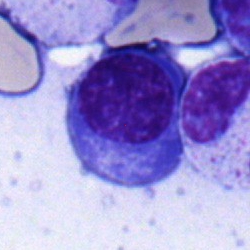 Morphology → nucleated red cell.